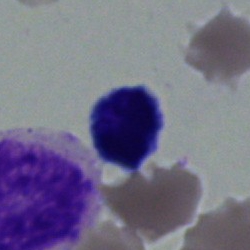

Q: Which cell type is shown here?
A: Lymphocyte.